Bone marrow smear — 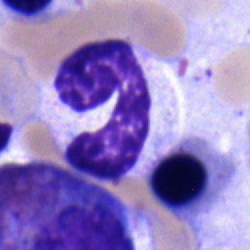Cell = band-form neutrophil.